Peripheral blood smear — 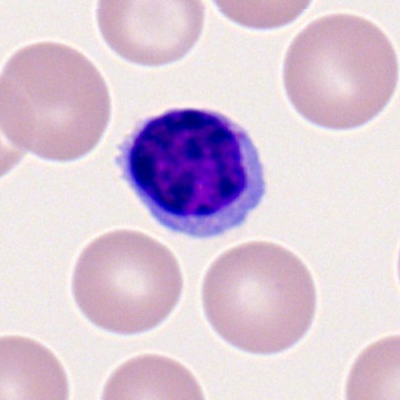Classification — lymphocyte.